250×250; bone marrow aspirate smear; field centered on one cell.
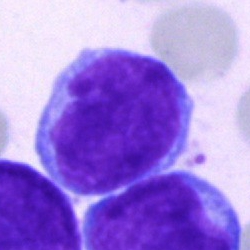 Cell — blast.